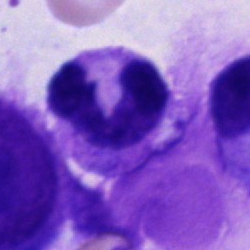

Morphological class: polymorphonuclear neutrophil.